Bone marrow aspirate smear — 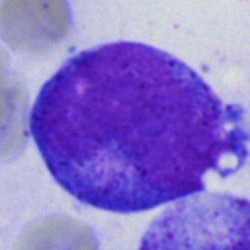 The cell is promyelocyte.